Bone marrow aspirate smear; Pappenheim-stained; image size 250×250.
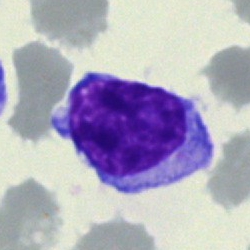
Morphology consistent with a lymphocyte.